Bone marrow aspirate smear: 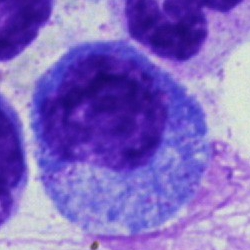
Specimen: bone marrow aspirate smear.
Classification: promyelocyte.
Lineage: myeloid.